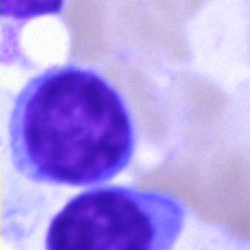 Bone marrow smear showing a lymphocyte.